40× objective, oil immersion; bone marrow smear — 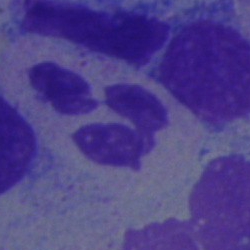Cell: polymorphonuclear neutrophil.